Pappenheim-stained · bone marrow aspirate smear: 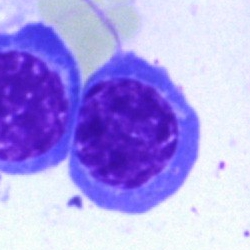

Cell: erythroblast.